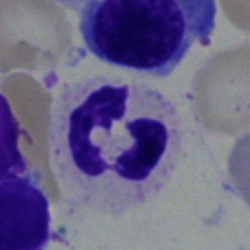
Morphology → neutrophil (segmented).